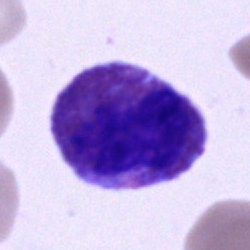Cell type = eosinophilic granulocyte.